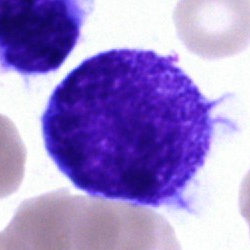
{"cell_type": "promyelocyte", "lineage": "myeloid"}